Bone marrow aspirate smear:
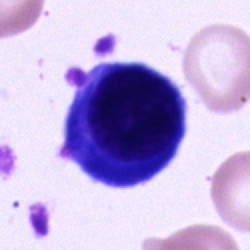

A nucleated red cell.